Bone marrow aspirate smear
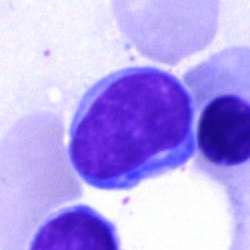Cell type: lymphocyte.